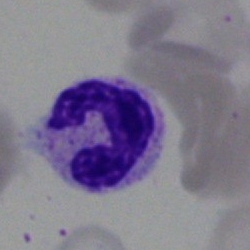 The cell is segmented neutrophil.